Bone marrow smear.
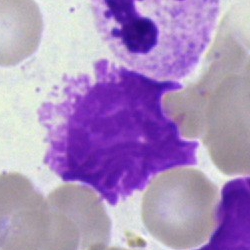
Morphology consistent with an artefact.